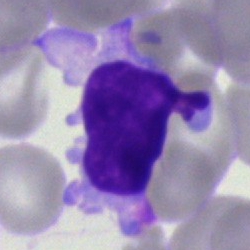

Q: Identify the cell.
A: It is a lymphocyte.